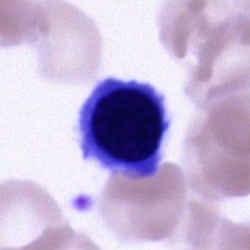Q: What type of cell is this?
A: This is an unidentifiable cell.